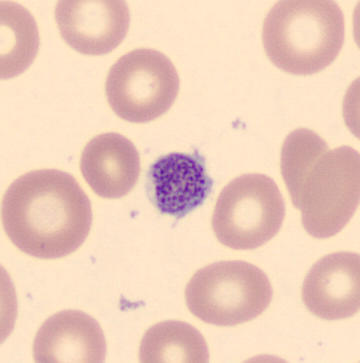 Classification = platelet (thrombocyte). Preparation: Peripheral blood film. CellaVision DM96. May Grünwald-Giemsa stain.